250×250. Bone marrow smear:
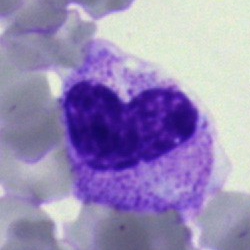
Impression — band-form neutrophil.